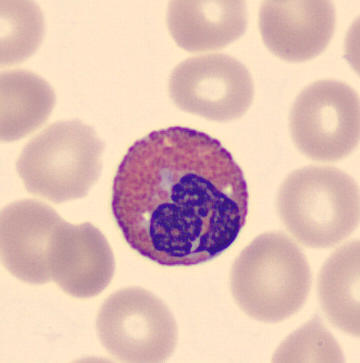
An eosinophil.